Bone marrow smear · May-Grünwald-Giemsa stain · image size 250×250 — 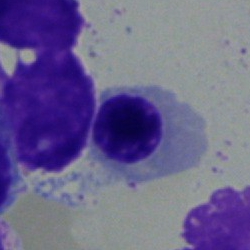
Morphological class = polymorphonuclear neutrophil.